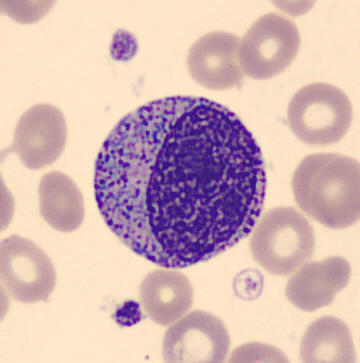

Progranulocyte.